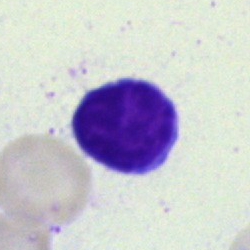 Morphology → lymphocyte.